Bone marrow aspirate smear
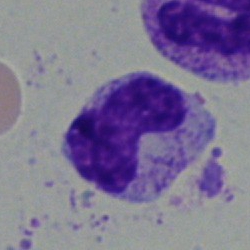The cell shown is a band neutrophil.